Bone marrow aspirate smear
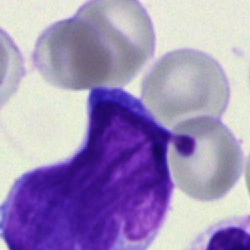Specimen: bone marrow aspirate smear.
Cell type: blast.